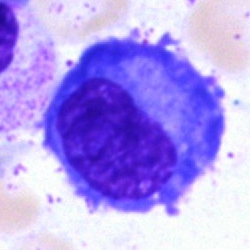
Q: What is shown here?
A: A plasmacyte.